250 by 250 pixels. Bone marrow smear.
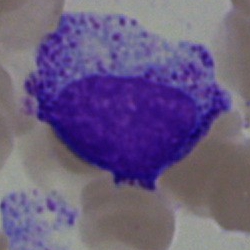

Showing a myelocyte.